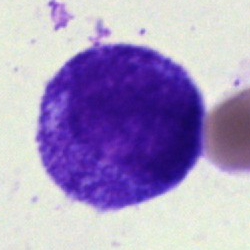 Morphology — myelocyte.